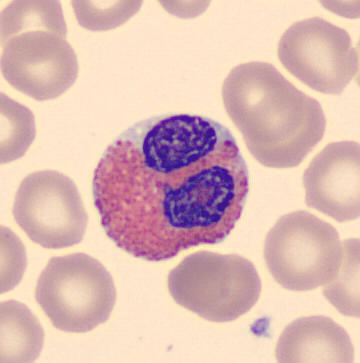Peripheral blood smear. MGG stain.

An eosinophil.